Bone marrow aspirate smear: 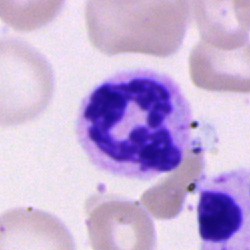

Showing a neutrophil (segmented).